Bone marrow smear; 250×250; single-cell crop:
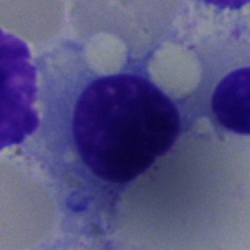 Morphology consistent with a nucleated red blood cell.